Peripheral blood smear.
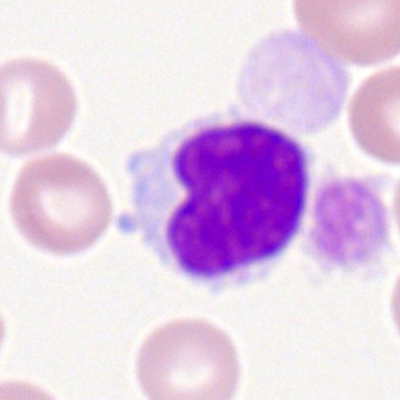

The classification is typical lymphocyte.